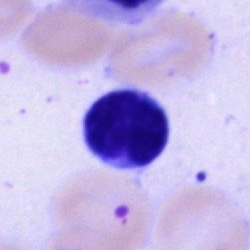 The classification is lymphocyte.